Brightfield microscopy, 40× oil immersion. Bone marrow aspirate smear. Image size 250×250 — 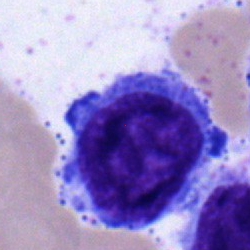 A blast cell.